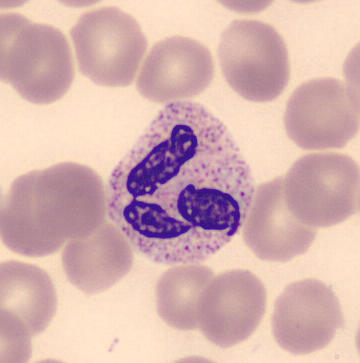
Q: Identify the cell.
A: It is a segmented neutrophil.